Cropped around one cell. Bone marrow smear:
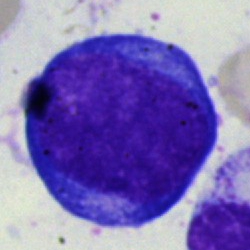
Specimen: bone marrow smear.
Classification: pronormoblast.
Lineage: erythroid.